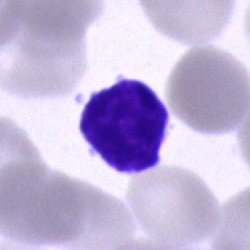
Morphology consistent with a lymphocyte.